Bone marrow smear · cell of interest centered in the field.
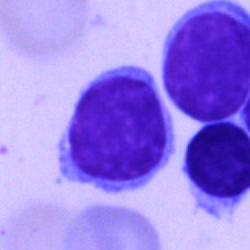
Morphology consistent with a lymphocyte.